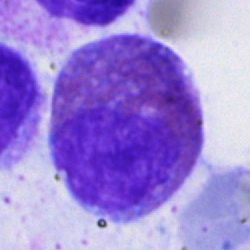Q: Identify the cell.
A: Eosinophilic granulocyte.